Cell of interest centered in the field; bone marrow smear — 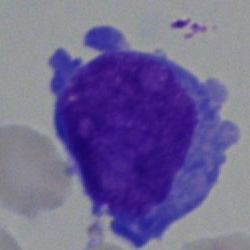

Specimen: bone marrow smear.
Cell type: blast cell.